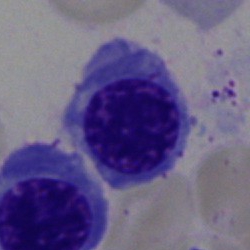 Single-cell crop from a bone marrow smear: nucleated red cell.